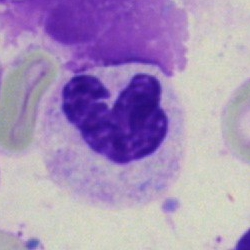

Impression → polymorphonuclear neutrophil.